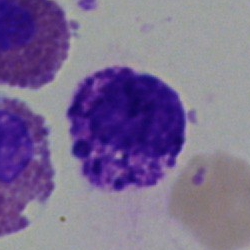

{"cell_type": "basophil", "lineage": "myeloid"}